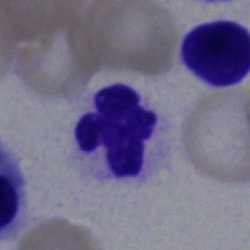 Q: What type of cell is this?
A: Segmented neutrophil.